Bone marrow aspirate smear. MGG-stained
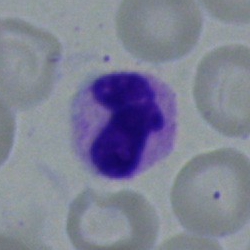

This is a neutrophil (band).